Bone marrow aspirate smear: 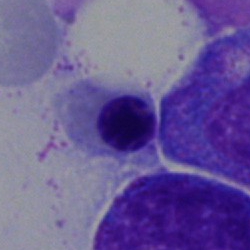 {"cell_type": "nucleated red blood cell", "lineage": "erythroid"}